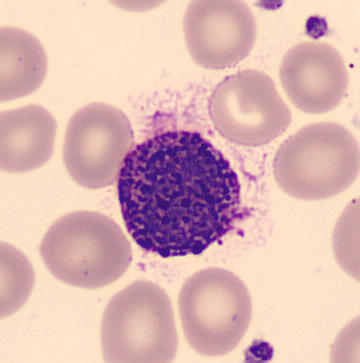 {"cell_type": "basophil", "lineage": "myeloid"}